Cropped around one cell. Bone marrow smear: 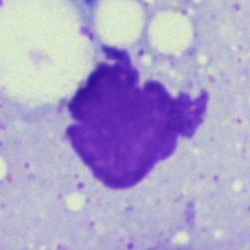

Impression → artefact.